Bone marrow aspirate smear
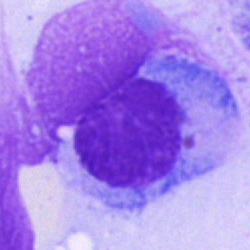Impression → plasmacyte.